Bone marrow smear: 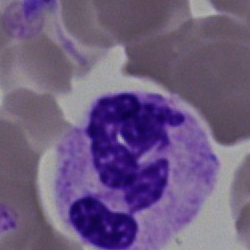Q: What is the morphological classification of this cell?
A: This is a polymorphonuclear neutrophil.